100× oil immersion, 14.14 px/µm · peripheral blood smear — 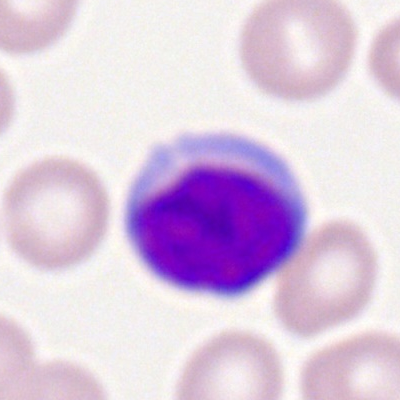Classification: typical lymphocyte.